Peripheral blood smear — 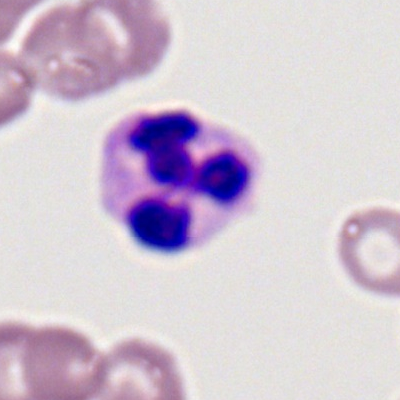 Q: Identify the cell.
A: This is a segmented neutrophil.